Bone marrow aspirate smear. 250×250 px.
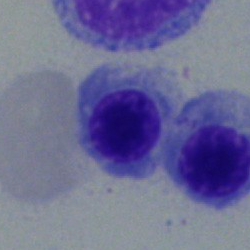 Q: What is the morphological classification of this cell?
A: This is an erythroblast.